Bone marrow smear:
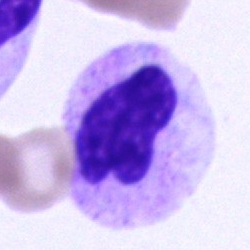

Classification — band-form neutrophil.